Cell of interest centered in the field; bone marrow smear; 250 by 250 pixels.
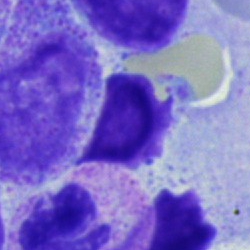Q: What cell is this?
A: It is an unidentifiable cell.